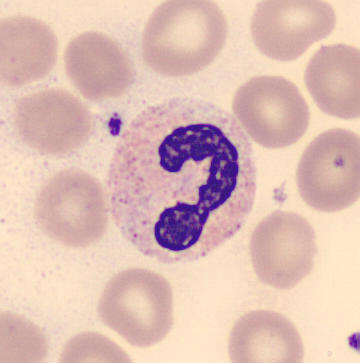

Classification: neutrophil (segmented).

Acquisition: Peripheral blood smear · MGG stain · image size 360×363.